Pappenheim-stained; bone marrow smear.
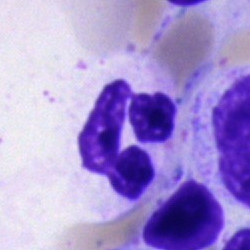 Showing a segmented neutrophil.